250 by 250 pixels · bone marrow smear: 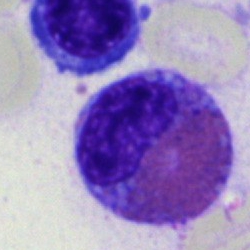
Morphology — eosinophilic granulocyte.